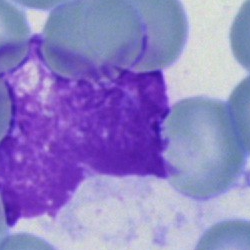An artifact.